Bone marrow smear:
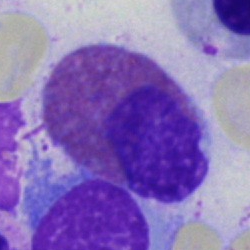 Specimen: bone marrow smear.
Cell: eosinophil.
Lineage: myeloid.